Bone marrow aspirate smear · 250×250 px
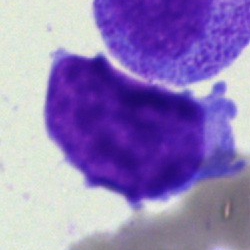{"cell_type": "other cell"}